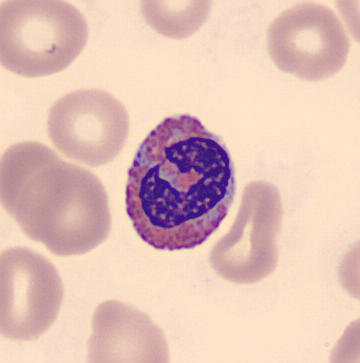 Preparation: Peripheral blood smear.
Cell at the center identified as an eosinophilic granulocyte.